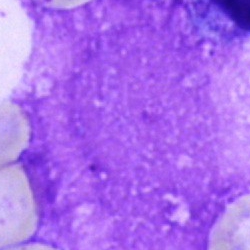Impression — artifact.